Bone marrow aspirate smear:
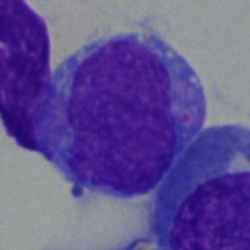 A blast.